250×250. Bone marrow aspirate smear.
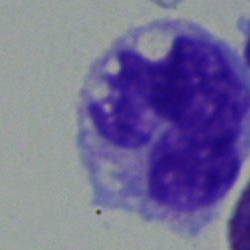

Morphology consistent with a monocyte.